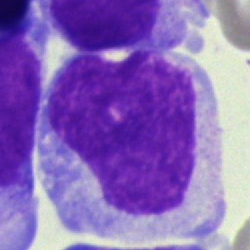

Specimen: bone marrow aspirate smear.
Cell type: blast.